Bone marrow aspirate smear. Pappenheim-stained. Cell of interest centered in the field — 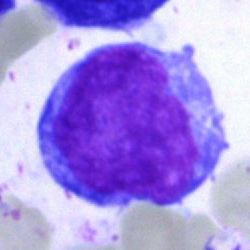

Classification: blast.